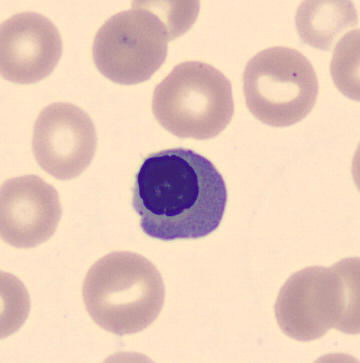

Classification — nucleated red blood cell.

Peripheral blood film.